Bone marrow aspirate smear; cropped around one cell; brightfield microscopy, 40× oil immersion: 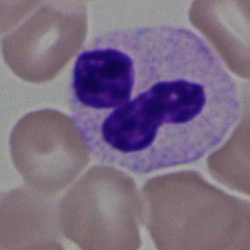Q: What is the morphological classification of this cell?
A: It is a segmented neutrophil.